Image size 250×250; bone marrow aspirate smear: 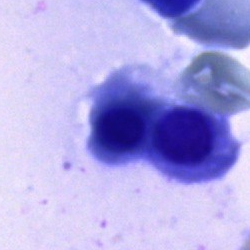

The cell is nucleated red blood cell.